Peripheral blood smear — 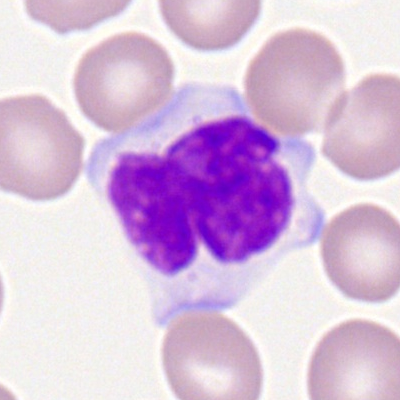
The cell type is lymphocyte.